Bone marrow smear — 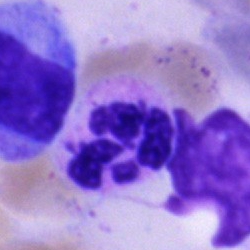
Cell = segmented neutrophil.